250×250 · cell of interest centered in the field · bone marrow smear.
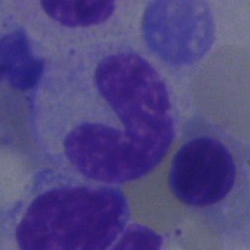
The cell shown is a band-form neutrophil.